400×400. Peripheral blood film. 100× objective, oil immersion:
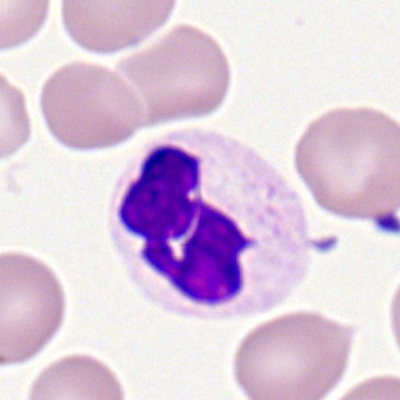 The cell shown is a polymorphonuclear neutrophil.